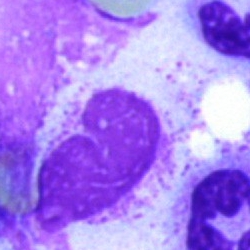Cell: artifact.